250 by 250 pixels · single-cell crop · bone marrow smear.
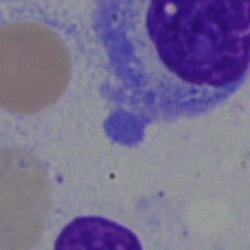

Classification — plasma cell.